Bone marrow aspirate smear; 250 by 250 pixels:
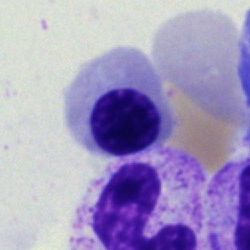Morphology — nucleated red blood cell.